Bone marrow smear. Pappenheim-stained. Brightfield microscopy, 40× oil immersion.
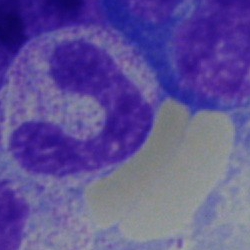Showing a neutrophil (band).